Bone marrow smear
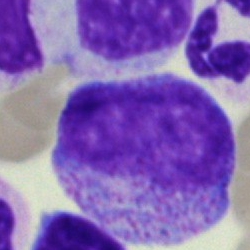 The cell shown is a promyelocyte.